100× oil immersion, 14.14 px/µm; peripheral blood film; field centered on one cell.
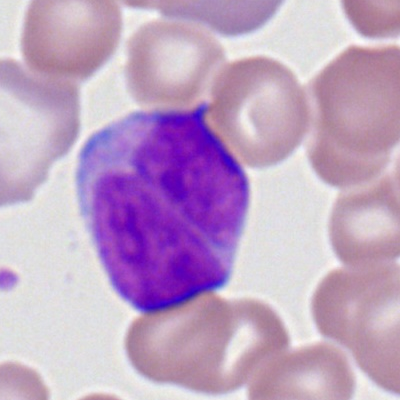Q: Which cell type is shown here?
A: This is a myeloid blast.